Bone marrow smear; single-cell crop; 250×250 px:
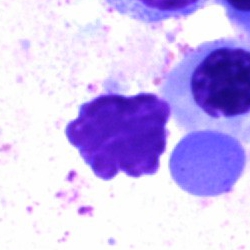

Impression — artifact.